Bone marrow smear; Pappenheim-stained:
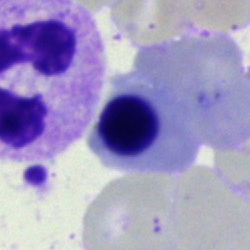

Morphology consistent with a normoblast.